Peripheral blood smear.
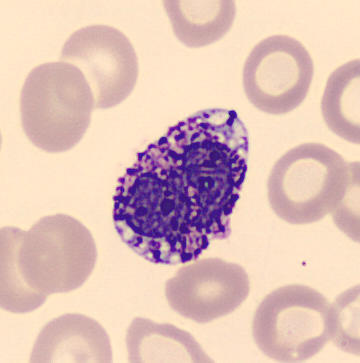
Identified as a basophilic granulocyte.